Peripheral blood film:
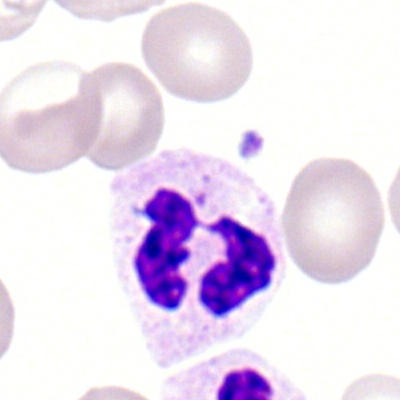Specimen: peripheral blood smear.
Cell type: segmented neutrophil.